Bone marrow smear:
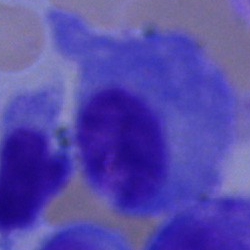Morphology → plasma cell.